Bone marrow aspirate smear:
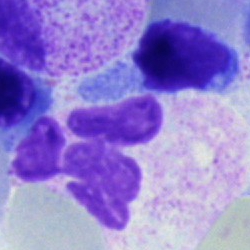Impression → segmented neutrophil.